Bone marrow smear.
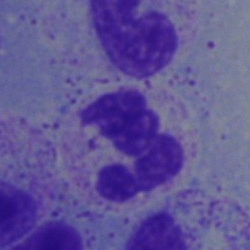Classification — polymorphonuclear neutrophil.